Bone marrow smear
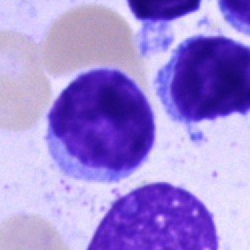Cell — lymphocyte.